250 by 250 pixels · bone marrow aspirate smear · 40× objective, oil immersion.
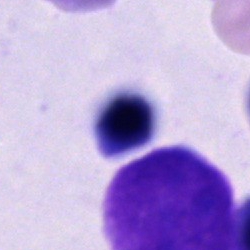
The cell is unidentifiable cell.